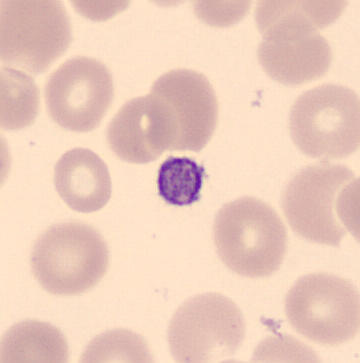 Q: What is shown here?
A: Thrombocyte.
Preparation: Peripheral blood film. CellaVision DM96 digital cell image. MGG stain.